Brightfield microscopy, 40× oil immersion; bone marrow smear.
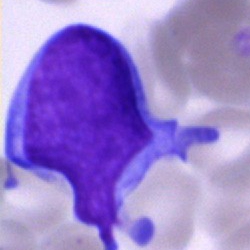
Impression → blast.